Bone marrow aspirate smear: 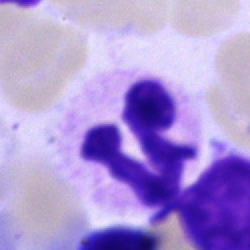
Polymorphonuclear neutrophil.